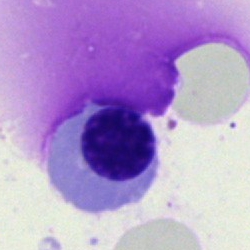

Nucleated red blood cell.